250 by 250 pixels; cell of interest centered in the field; bone marrow aspirate smear
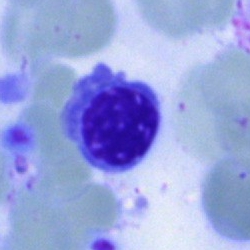

Q: Which cell type is shown here?
A: It is a nucleated red blood cell.